Bone marrow smear · cropped around one cell: 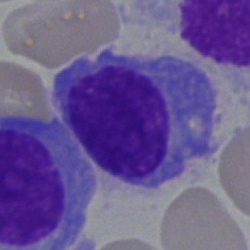 Morphology consistent with a plasmacyte.